Bone marrow smear; May-Grünwald-Giemsa/Pappenheim stain: 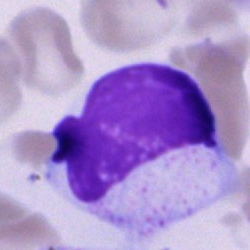
Showing an unidentifiable cell.